Bone marrow smear · May-Grünwald-Giemsa/Pappenheim stain.
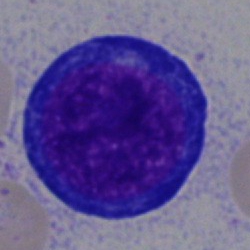

Showing a nucleated red blood cell.